Bone marrow aspirate smear · Pappenheim-stained · 40× objective, oil immersion: 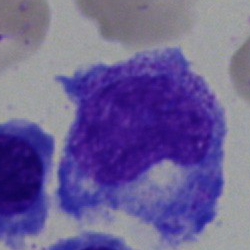Morphology — promyelocyte.